Bone marrow smear
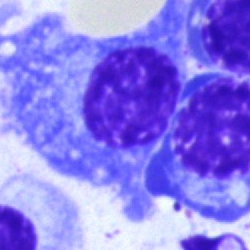

Plasmacyte.